Peripheral blood film:
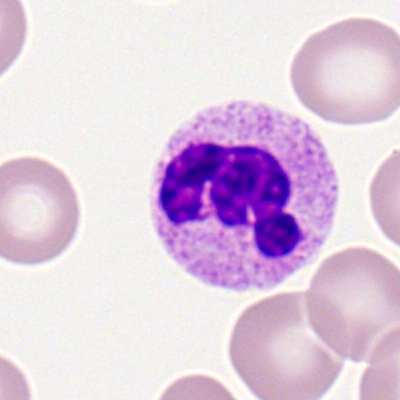
Cell type = polymorphonuclear neutrophil.